Bone marrow smear: 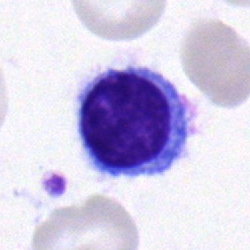
Morphology consistent with a lymphocyte.